Bone marrow smear
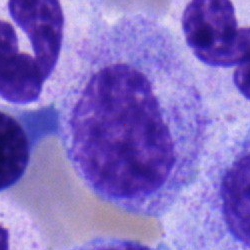

{"cell_type": "myelocyte", "lineage": "myeloid"}